Bone marrow aspirate smear:
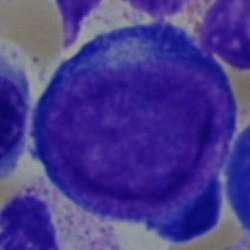

Q: Which cell type is shown here?
A: It is a pronormoblast.